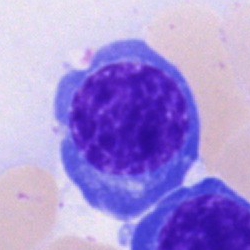Classification: nucleated red blood cell.